Bone marrow aspirate smear:
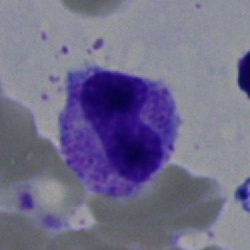Morphology → stab cell.